Peripheral blood film.
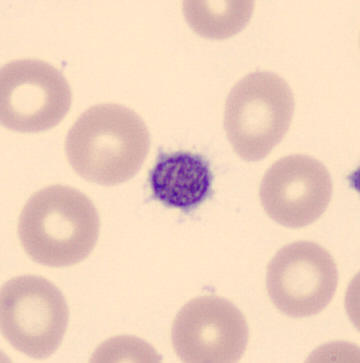

Morphological class — thrombocyte.